Peripheral blood film · Romanowsky-stained — 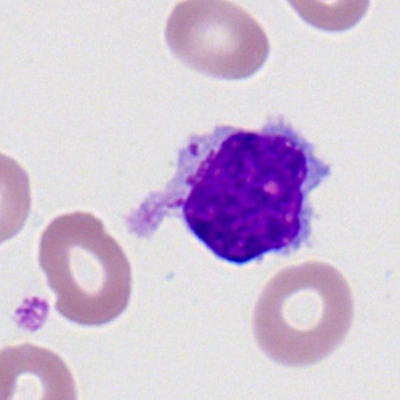 This is a typical lymphocyte.